Cropped around one cell. Peripheral blood film. Romanowsky-stained — 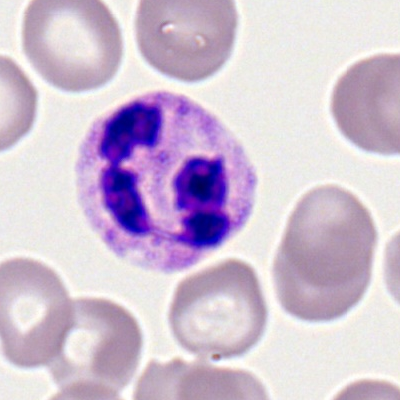
Impression → neutrophil (segmented).